Bone marrow smear: 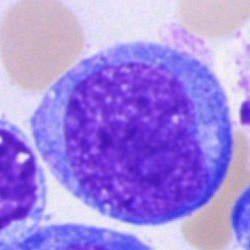A blast cell.